Image size 250×250; brightfield, 40× oil-immersion objective; bone marrow aspirate smear.
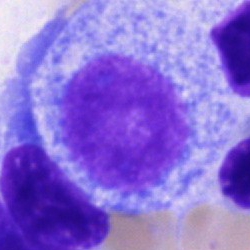
Morphology → progranulocyte.